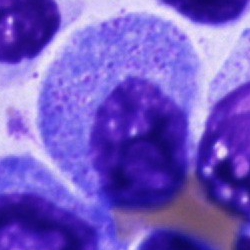 {"cell_type": "promyelocyte", "lineage": "myeloid"}